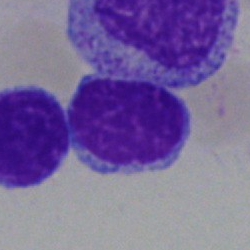

Bone marrow aspirate smear, cell at the center — lymphocyte.